May-Grünwald-Giemsa stain; bone marrow aspirate smear: 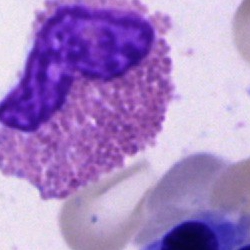An eosinophil.